Bone marrow smear — 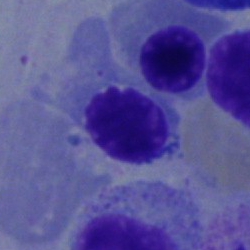

Impression → normoblast.